Bone marrow smear: 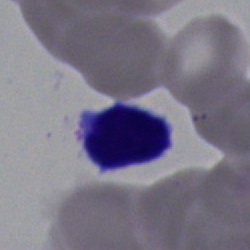

Cell type — lymphocyte.